Cropped around one cell; 40× objective, oil immersion; bone marrow smear:
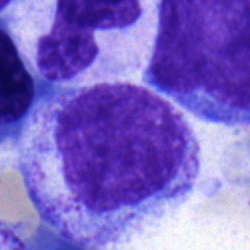
Impression — myelocyte.